Bone marrow aspirate smear; 250×250.
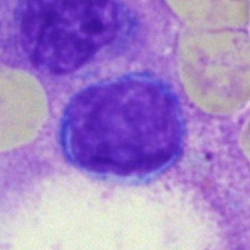 Cell at the center identified as a lymphocyte.